Bone marrow aspirate smear
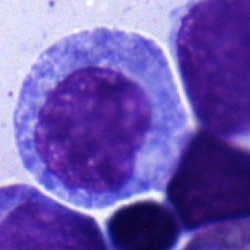
Q: What cell is this?
A: Progranulocyte.